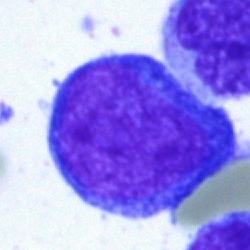Morphology consistent with a blast.